Bone marrow smear
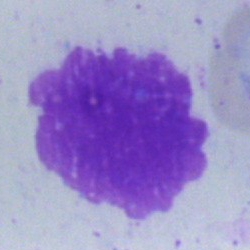

An artefact.